Peripheral blood smear
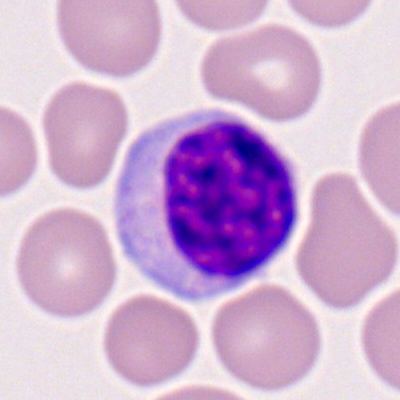 Cell: typical lymphocyte.